40× objective, oil immersion. Bone marrow aspirate smear
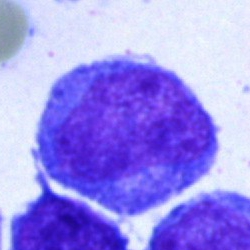
Morphology consistent with a blast.